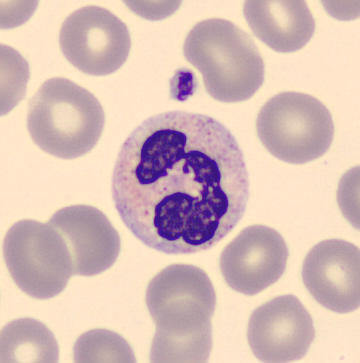Peripheral blood smear; automated cell imaging (CellaVision DM96); MGG stain. Cell — segmented neutrophil.